Bone marrow aspirate smear: 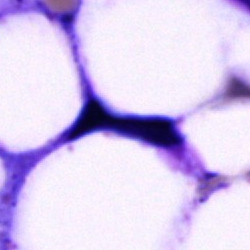

Q: What is shown here?
A: An artifact.